Peripheral blood film: 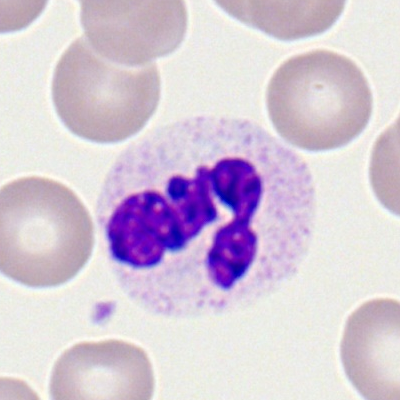Morphology consistent with a segmented neutrophil.